Cropped around one cell · bone marrow aspirate smear: 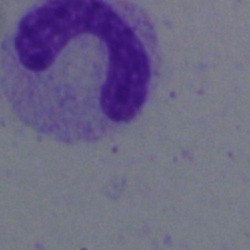Cell type = band neutrophil.